Bone marrow smear
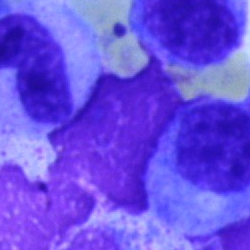The classification is artefact.